Bone marrow smear.
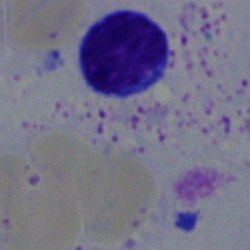

The cell is segmented neutrophil.